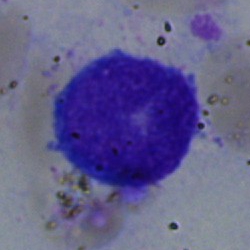 Single-cell crop from a bone marrow smear: blast.